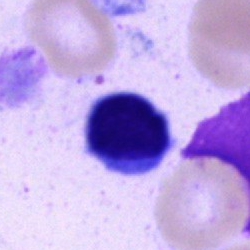 A lymphocyte.